100× objective, oil immersion · peripheral blood film:
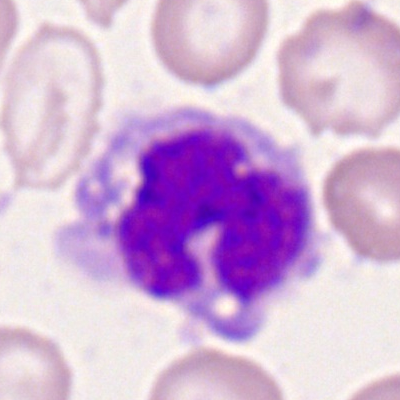
Impression — monocyte.